Brightfield, 40× oil-immersion objective. Bone marrow aspirate smear
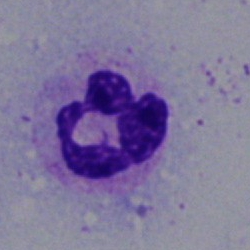 This is a polymorphonuclear neutrophil.